May-Grünwald-Giemsa/Pappenheim stain; 250 by 250 pixels; bone marrow aspirate smear.
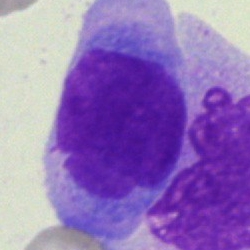
This is a blast.